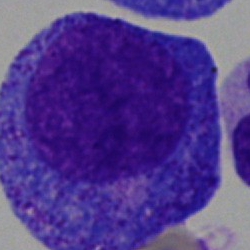

Classification = promyelocyte.